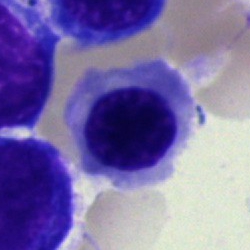 Cell — erythroblast.